250×250 px; bone marrow smear; May-Grünwald-Giemsa stain: 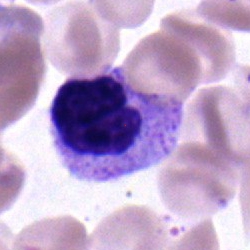
Classification: neutrophil (segmented).